Bone marrow smear.
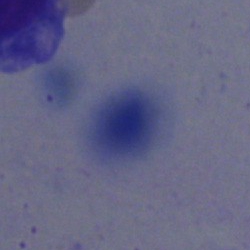Cell at the center identified as an artefact.